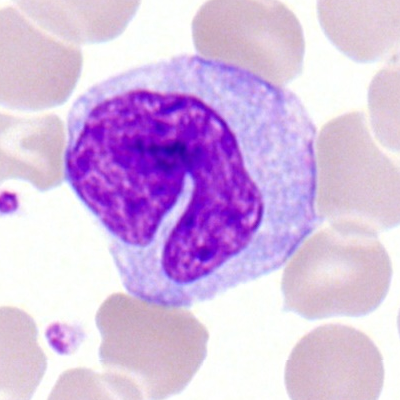

{"cell_type": "monocyte", "lineage": "myeloid"}